Bone marrow aspirate smear — 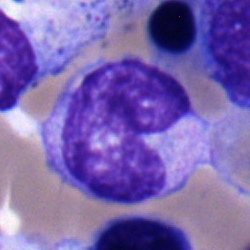 The cell type is metamyelocyte.